Bone marrow aspirate smear
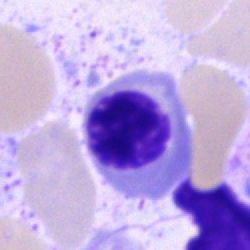Showing a normoblast.